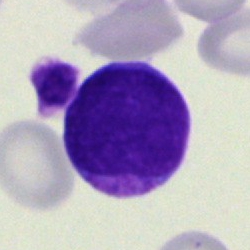
Q: Which cell type is shown here?
A: This is a lymphocyte.